Bone marrow aspirate smear — 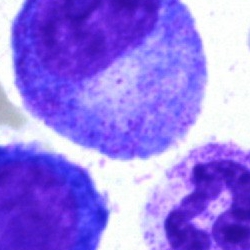

Q: Identify the cell.
A: This is a progranulocyte.